Peripheral blood smear: 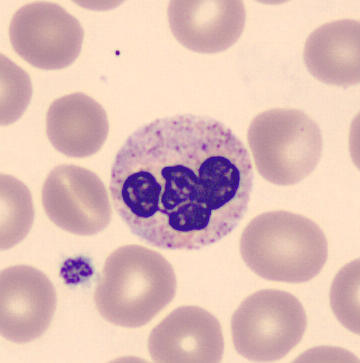
Q: What is shown here?
A: A neutrophil (segmented).